Bone marrow smear; 250×250; Pappenheim-stained
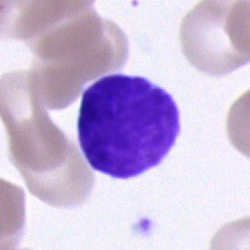
Morphology → lymphocyte.